Cropped around one cell · bone marrow smear — 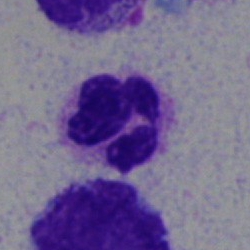 Specimen: bone marrow aspirate smear.
Classification: segmented neutrophil.